Field centered on one cell; bone marrow aspirate smear: 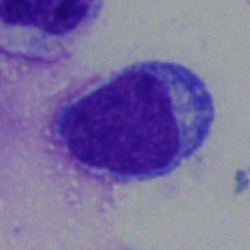
Classification — lymphocyte.